Bone marrow smear — 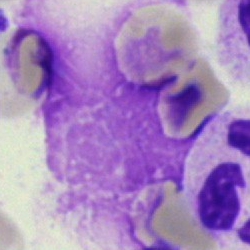Specimen: bone marrow smear.
Classification: artefact.